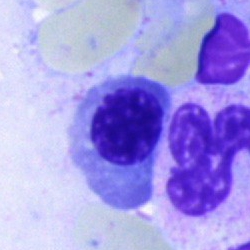The cell shown is an erythroblast.